Bone marrow aspirate smear; 250×250 px: 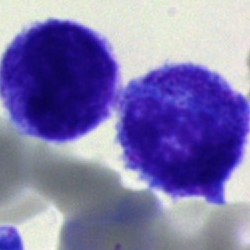Unidentifiable cell.